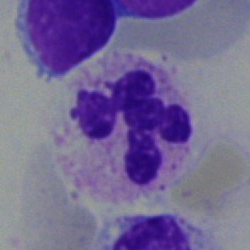Bone marrow aspirate smear, cell at the center — polymorphonuclear neutrophil.